Bone marrow aspirate smear; 40× objective, oil immersion; image size 250×250 — 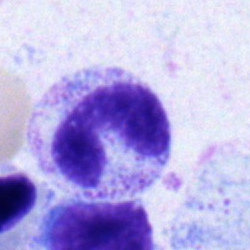

Morphology consistent with a neutrophil (band).